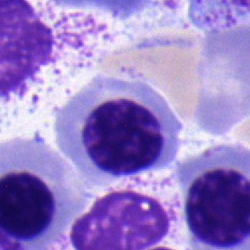Morphological class = nucleated red blood cell.